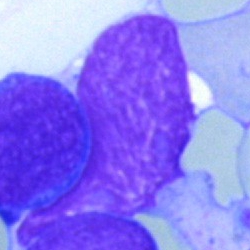 Artifact.